100× objective, oil immersion; image size 400×400; peripheral blood smear.
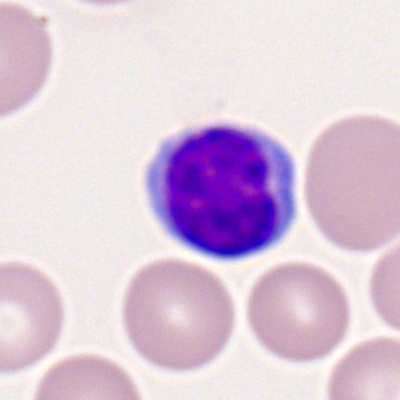

A lymphocyte.